Bone marrow smear.
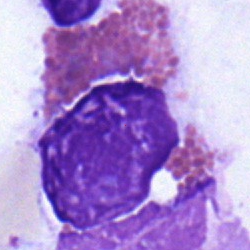
Morphological class — eosinophil.